Bone marrow smear · May-Grünwald-Giemsa/Pappenheim stain: 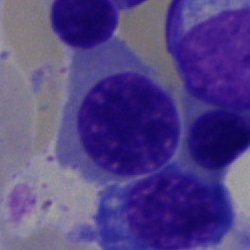
An erythroblast.